Bone marrow smear; single-cell crop
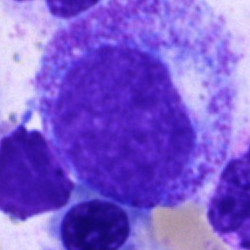

Impression → progranulocyte.